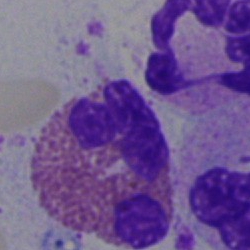Single-cell crop from a bone marrow smear: eosinophil.